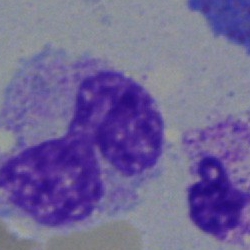

The morphological class is neutrophil (segmented).